May-Grünwald-Giemsa/Pappenheim stain · bone marrow smear · 250×250: 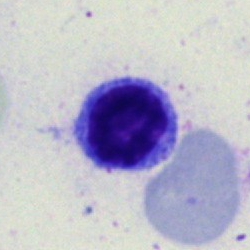

Specimen: bone marrow smear.
Morphological class: lymphocyte.
Lineage: lymphoid.